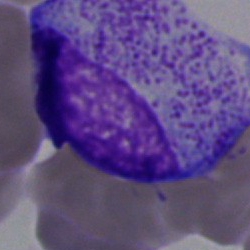
Q: Which cell type is shown here?
A: Myelocyte.